Peripheral blood film. Romanowsky-type stain. Cell of interest centered in the field — 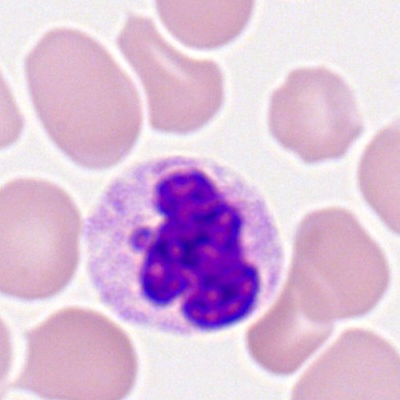 The cell shown is a polymorphonuclear neutrophil.